Bone marrow smear · single-cell crop
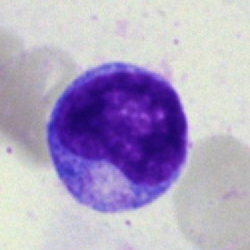{"cell_type": "myelocyte"}